250×250 px. Bone marrow smear. May-Grünwald-Giemsa stain
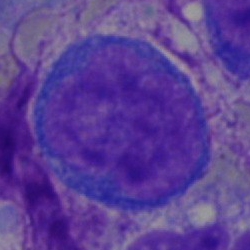The cell shown is a proerythroblast.